Bone marrow aspirate smear.
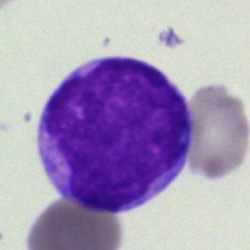
Morphological class = blast cell.